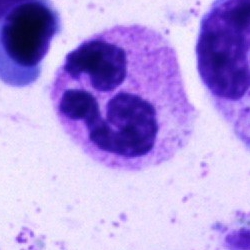 The cell shown is a neutrophil (segmented).